40× objective, oil immersion; bone marrow smear.
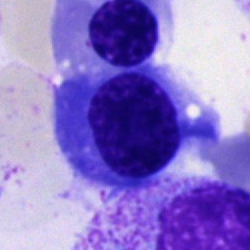 Morphology consistent with a nucleated red cell.